250 by 250 pixels. Field centered on one cell. Bone marrow smear — 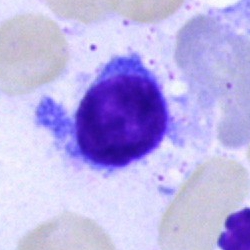A lymphocyte.